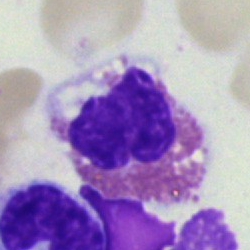

Showing an eosinophil.